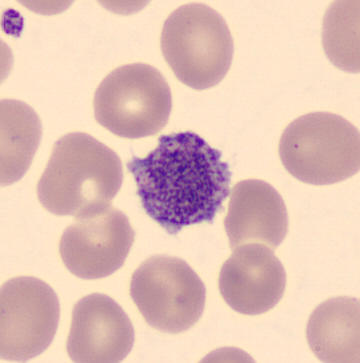Q: What is this?
A: This is a platelet (thrombocyte).
Peripheral blood smear; 360×363 px; imaged on a CellaVision DM96 analyser.